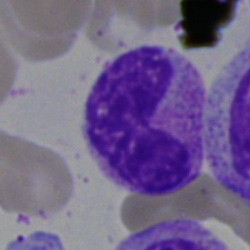

Q: Which cell type is shown here?
A: A stab cell.